250×250 px; bone marrow aspirate smear:
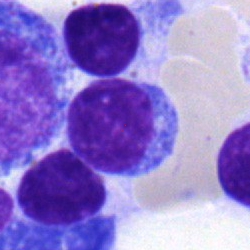

Morphological class: lymphocyte.